Peripheral blood smear. CellaVision DM96 digital cell image: 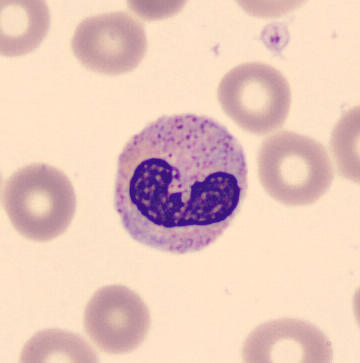
Showing a stab cell.